Bone marrow aspirate smear
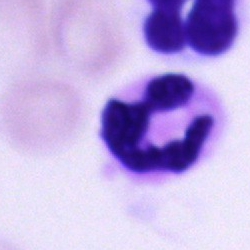Cell type — polymorphonuclear neutrophil.